Bone marrow smear.
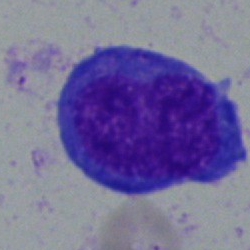

The classification is blast cell.